Pappenheim-stained; bone marrow aspirate smear:
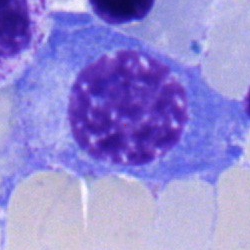

Plasmacyte.